Peripheral blood smear · 100× oil immersion · field centered on one cell
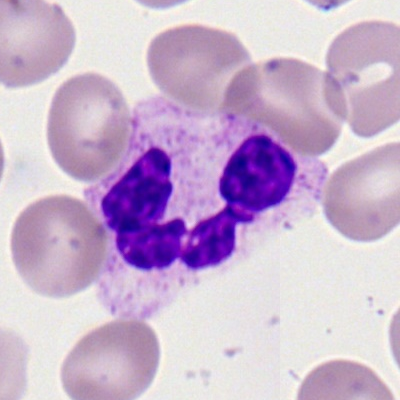
Impression → neutrophil (segmented).